Bone marrow aspirate smear · image size 250×250
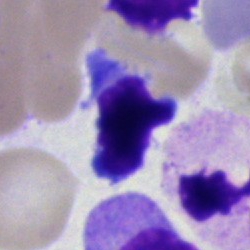

Q: What is shown here?
A: An artefact.